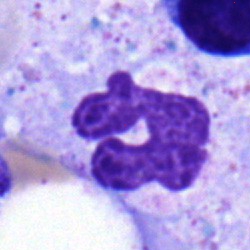
Morphology — neutrophil (segmented).